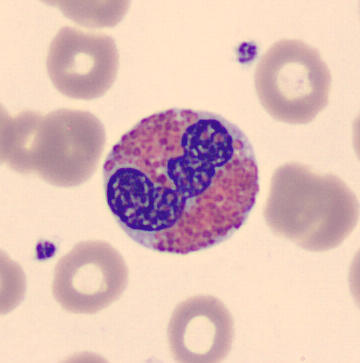
Q: What is the morphological classification of this cell?
A: It is an eosinophilic granulocyte. Peripheral blood smear · imaged on a CellaVision DM96 analyser.